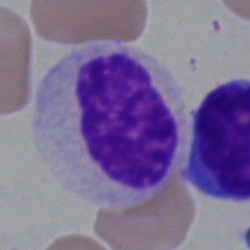

Morphological class = metamyelocyte.